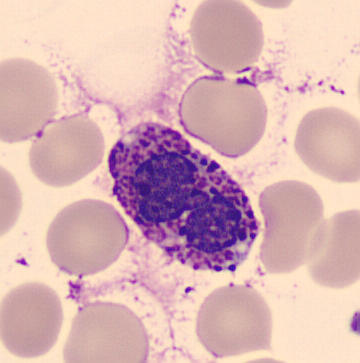Q: What type of cell is this?
A: This is a basophilic granulocyte.